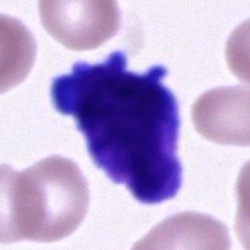Cell type: unidentifiable cell.